Bone marrow smear · cell of interest centered in the field.
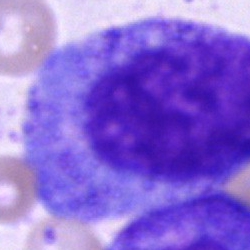

Morphology — progranulocyte.